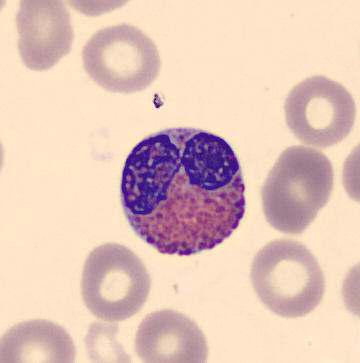 An eosinophilic granulocyte on a peripheral blood smear.